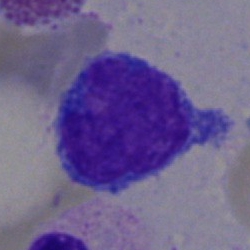 Specimen: bone marrow smear.
Cell: lymphocyte.
Lineage: lymphoid.